Image size 250×250 · bone marrow aspirate smear: 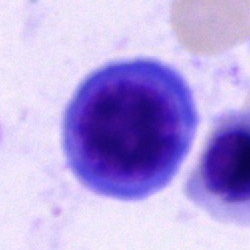

Morphology consistent with a nucleated red cell.